250×250 · bone marrow smear:
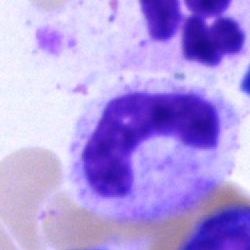{"cell_type": "neutrophil (band)"}